Bone marrow aspirate smear. Single-cell crop.
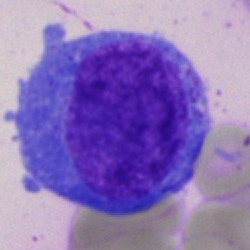 A blast cell.